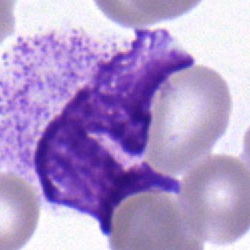Bone marrow smear showing a stab cell.